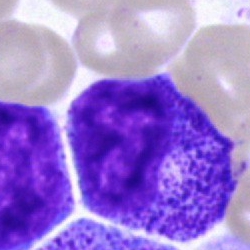
{"cell_type": "promyelocyte", "lineage": "myeloid"}